Peripheral blood film:
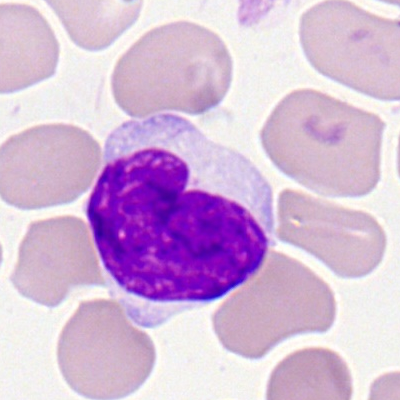
Q: What is the morphological classification of this cell?
A: It is a typical lymphocyte.